Single-cell crop · bone marrow smear · 40× objective, oil immersion: 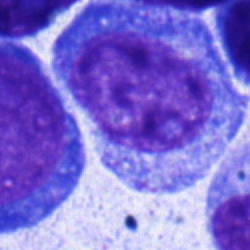

Showing a promyelocyte.